Bone marrow smear. Single-cell crop: 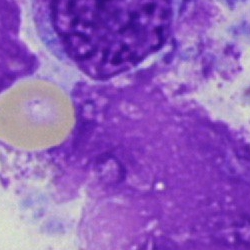Specimen: bone marrow smear.
Cell type: artefact.